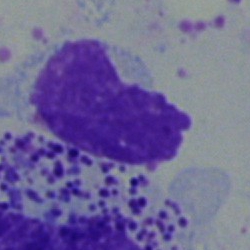

Showing an other cell.